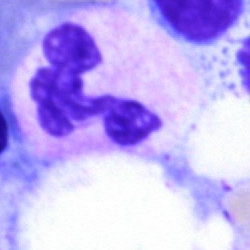
Q: What is shown here?
A: It is a segmented neutrophil.